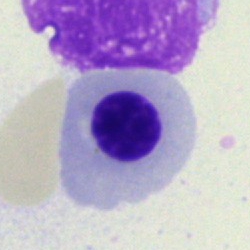 Impression — nucleated red cell.